Bone marrow aspirate smear:
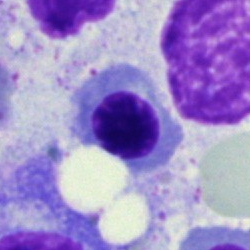Morphology — erythroblast.